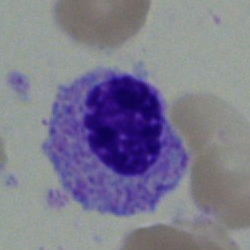

{"cell_type": "myelocyte", "lineage": "myeloid"}